Peripheral blood film:
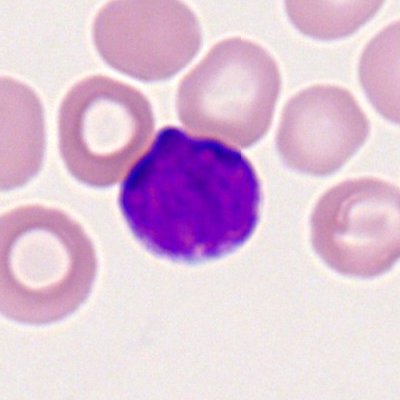

Cell — myeloblast.